Bone marrow smear.
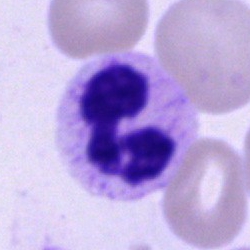 Q: Identify the cell.
A: Neutrophil (segmented).